Bone marrow smear; 250×250 px; Pappenheim-stained
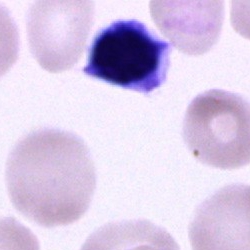 Specimen: bone marrow smear.
Cell: unidentifiable cell.